250 by 250 pixels. Bone marrow aspirate smear — 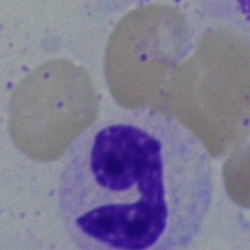 This is a band-form neutrophil.